40× objective, oil immersion; bone marrow smear; MGG-stained.
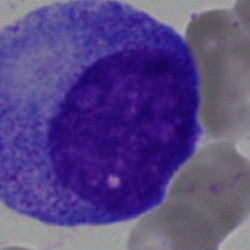Morphology — promyelocyte.